Bone marrow smear:
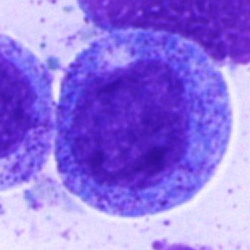 This is a promyelocyte.